Brightfield, 40× oil-immersion objective · bone marrow aspirate smear: 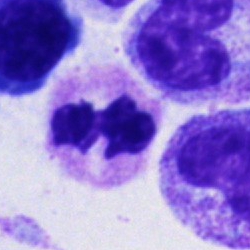
Impression → polymorphonuclear neutrophil.